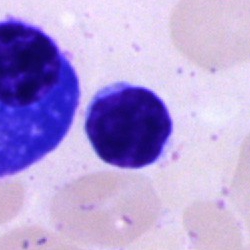 Q: Identify the cell.
A: A lymphocyte.